Cropped around one cell · 400×400 · peripheral blood film: 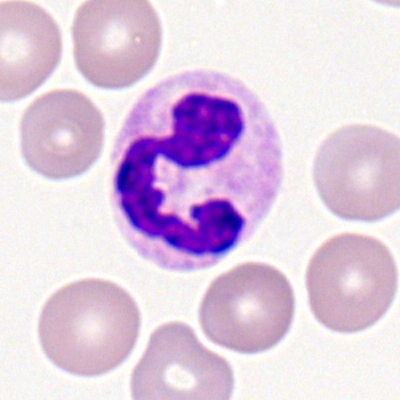

Cell at the center identified as a neutrophil (segmented).